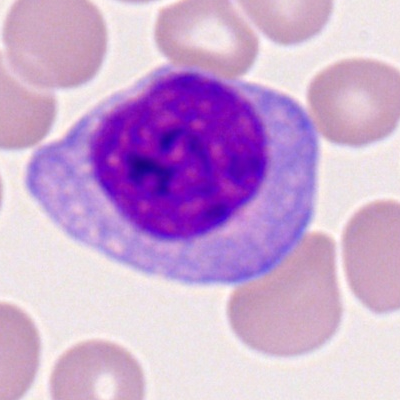

The cell shown is a monocyte.